Bone marrow aspirate smear; 250×250 px; 40× oil immersion: 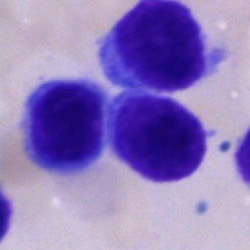

This is a lymphocyte.